Brightfield microscopy, 40× oil immersion · single-cell crop · bone marrow smear — 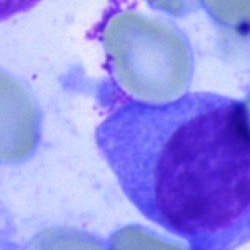 Morphological class: plasmacyte.